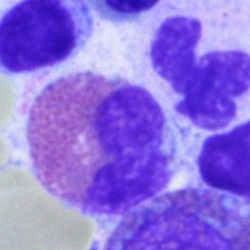Specimen: bone marrow smear.
Cell type: eosinophil.
Lineage: myeloid.